Bone marrow aspirate smear — 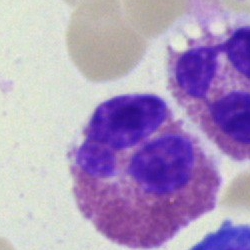
Cell at the center identified as an eosinophil.